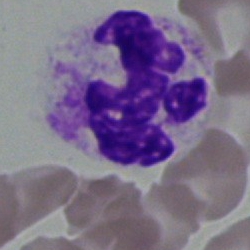

Cell type: neutrophil (segmented).